Pappenheim-stained. Bone marrow aspirate smear: 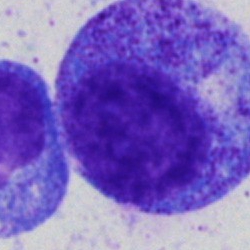 Q: What type of cell is this?
A: Promyelocyte.